100× objective, oil immersion. Peripheral blood film:
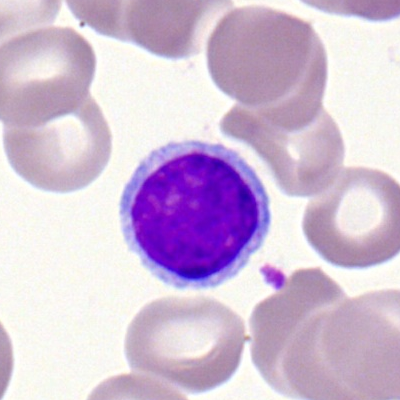 Morphology consistent with a typical lymphocyte.